Bone marrow smear. Pappenheim-stained: 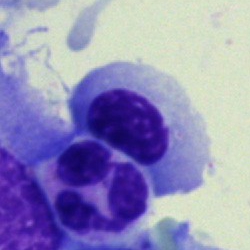

Classification — nucleated red cell.